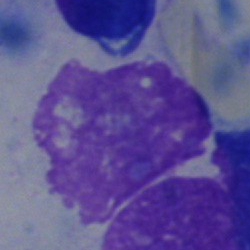 {"cell_type": "artifact"}